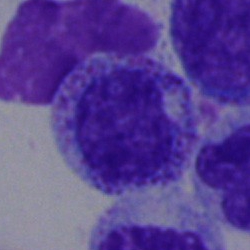 Q: What is the morphological classification of this cell?
A: This is a myelocyte.